Field centered on one cell; bone marrow aspirate smear: 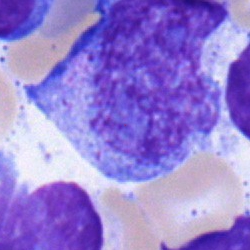 This is a myelocyte.